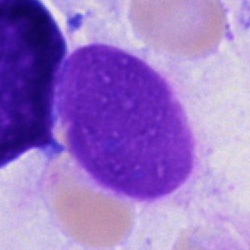Q: What is shown here?
A: Artifact.